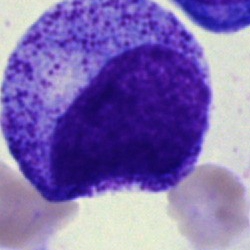A progranulocyte on a bone marrow smear.